Bone marrow smear. 40× oil immersion: 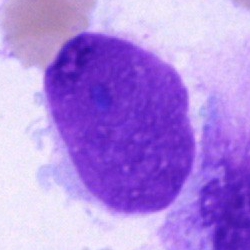

An artifact.